Brightfield, 40× oil-immersion objective. Bone marrow aspirate smear — 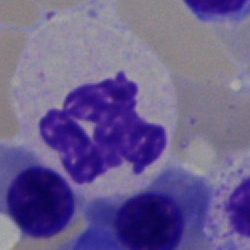 Cell at the center identified as a segmented neutrophil.